Bone marrow smear:
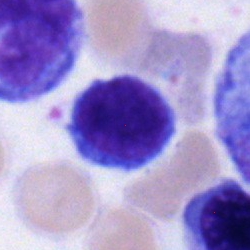
Lymphocyte.